Bone marrow smear. MGG-stained:
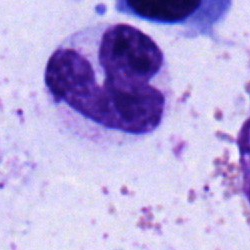
A neutrophil (band).